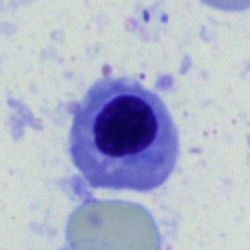 Cell = erythroblast.